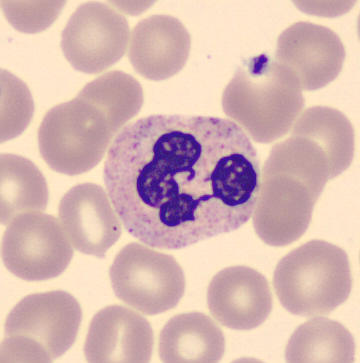
Showing a polymorphonuclear neutrophil.